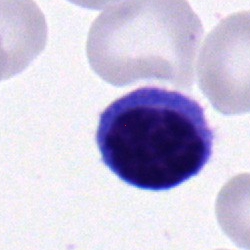 {"cell_type": "nucleated red blood cell", "lineage": "erythroid"}